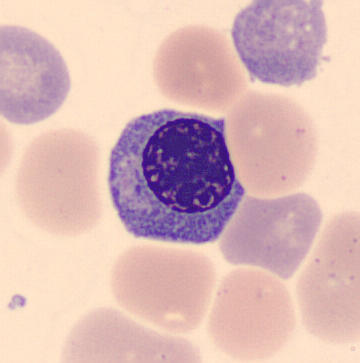

Acquisition: Peripheral blood smear.
Impression — normoblast.